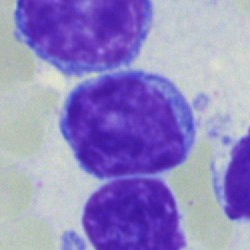

This is a lymphocyte.